Image size 250×250. Bone marrow aspirate smear
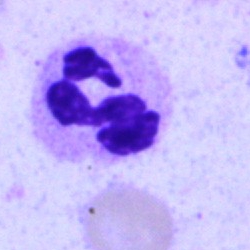Cell — neutrophil (segmented).